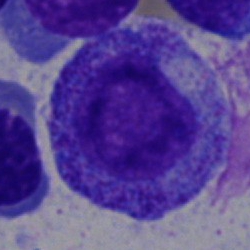

The cell shown is a promyelocyte.